Bone marrow aspirate smear.
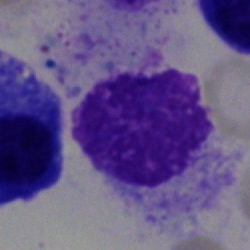

Morphology → artefact.